Bone marrow smear:
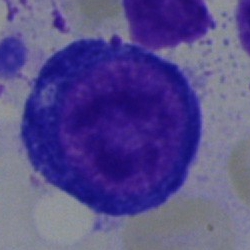 Pronormoblast.